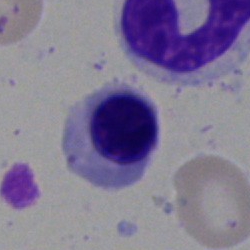
Classification = normoblast.